Bone marrow smear — 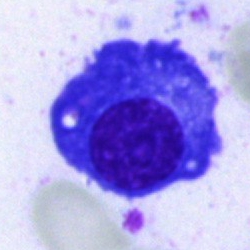

{"cell_type": "plasma cell", "lineage": "lymphoid"}